Field centered on one cell; bone marrow aspirate smear — 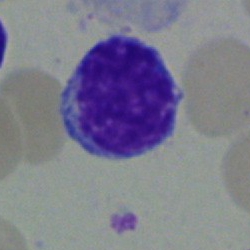 Showing a lymphocyte.